Bone marrow aspirate smear.
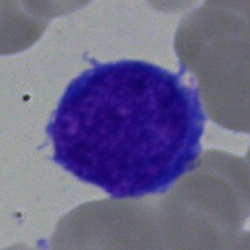 Blast.